Bone marrow smear · 40× oil immersion:
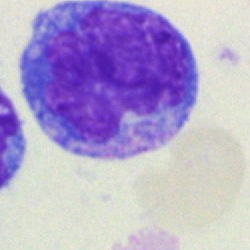

Classification: monocyte.